Image size 250×250; bone marrow smear
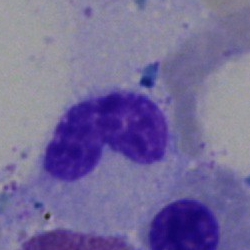Cell — neutrophil (band).